Bone marrow aspirate smear:
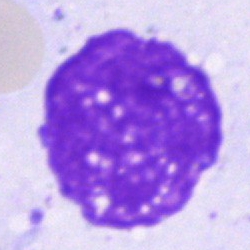 Artifact.